Bone marrow aspirate smear · image size 250×250 · single-cell crop — 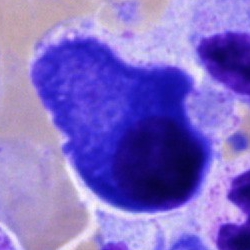Cell type: plasmacyte.